Brightfield microscopy, 40× oil immersion. Bone marrow smear
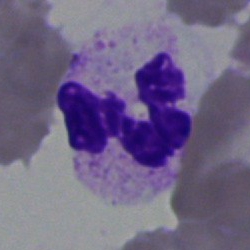The cell shown is a myelocyte.